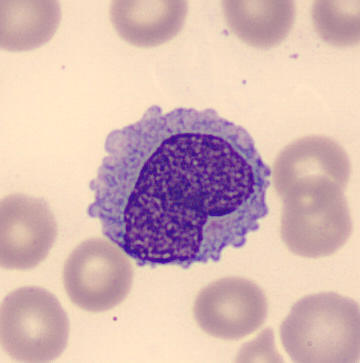Acquisition: Peripheral blood smear. Cell type — monocyte.